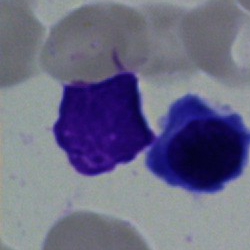
Cell — normoblast.